Bone marrow smear:
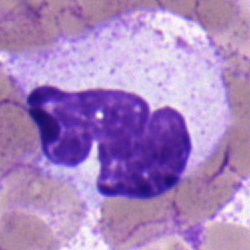
The cell is segmented neutrophil.